Bone marrow aspirate smear — 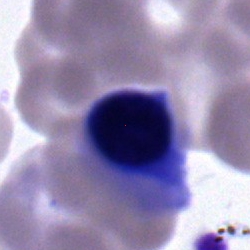
Morphological class — nucleated red cell.